Bone marrow aspirate smear: 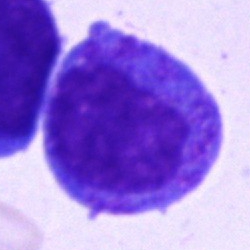Cell type — promyelocyte.